Bone marrow aspirate smear:
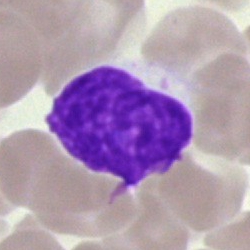
Cell = artefact.